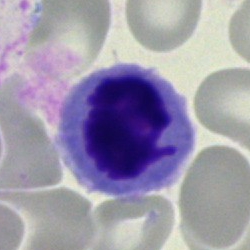

Cell type = artifact.